Bone marrow aspirate smear; May-Grünwald-Giemsa/Pappenheim stain.
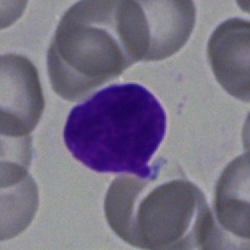
A lymphocyte.